Bone marrow aspirate smear; cell of interest centered in the field; Pappenheim-stained:
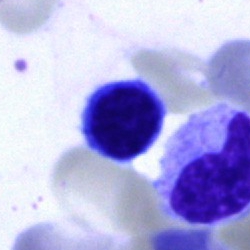
Cell = normoblast.